MGG-stained · bone marrow smear.
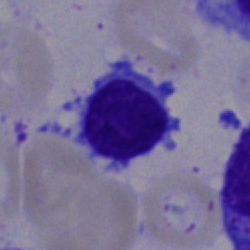 Cell at the center identified as a lymphocyte.